Bone marrow smear — 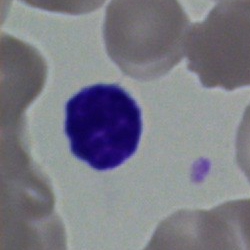Q: Identify the cell.
A: It is a lymphocyte.